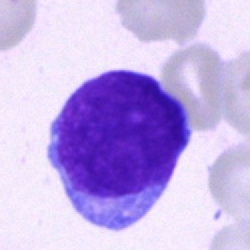The classification is blast.